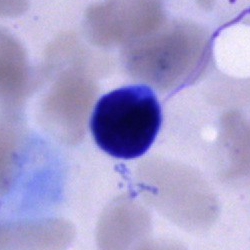Specimen: bone marrow aspirate smear.
Cell type: unidentifiable cell.